Bone marrow aspirate smear
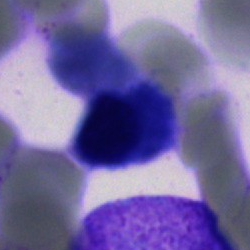 {"cell_type": "artifact"}